Bone marrow aspirate smear. Image size 250×250.
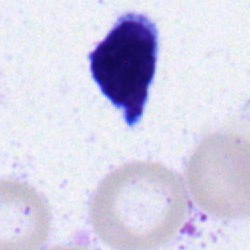The morphological class is lymphocyte.